Bone marrow aspirate smear. 250 by 250 pixels. May-Grünwald-Giemsa stain
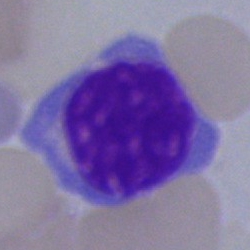
This is a normoblast.